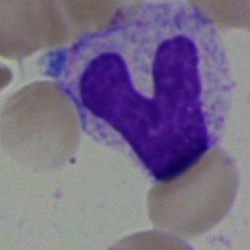

Bone marrow smear showing a band-form neutrophil.